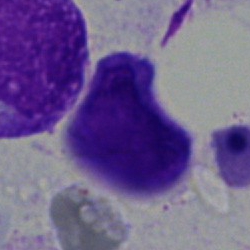

Bone marrow smear showing a lymphocyte.